Bone marrow aspirate smear · image size 250×250 · May-Grünwald-Giemsa stain — 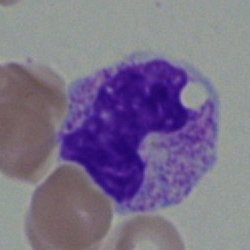
Q: Which cell type is shown here?
A: It is a metamyelocyte.